250 by 250 pixels; bone marrow smear: 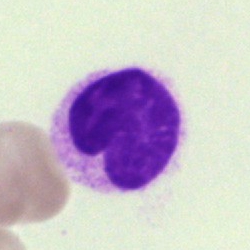{"cell_type": "artefact"}